Bone marrow aspirate smear · Pappenheim-stained
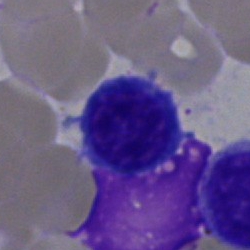

Lymphocyte.